Bone marrow smear: 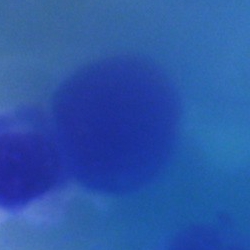

Artefact.